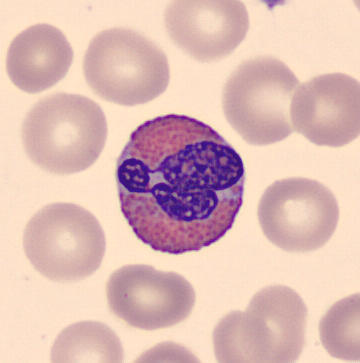Cell — eosinophil.